Bone marrow smear: 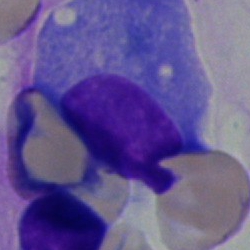

Q: What type of cell is this?
A: A plasma cell.